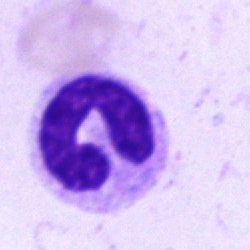Morphological class — band neutrophil.